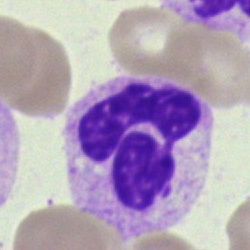{"cell_type": "neutrophil (segmented)", "lineage": "myeloid"}